Bone marrow smear. 250×250 px — 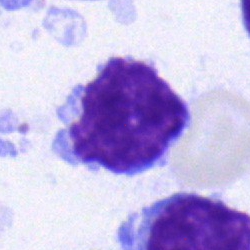
Specimen: bone marrow aspirate smear.
Classification: lymphocyte.
Lineage: lymphoid.